Bone marrow smear: 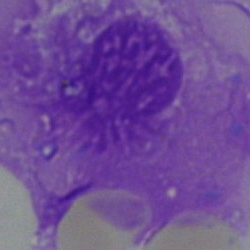

Specimen: bone marrow aspirate smear.
Cell type: artefact.